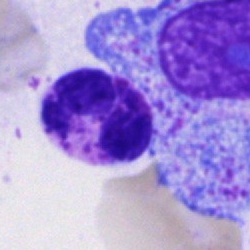

Cell type = neutrophil (segmented).